Bone marrow aspirate smear — 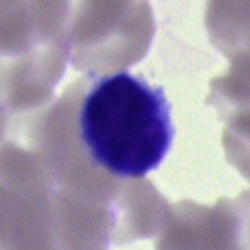
A lymphocyte.